250×250 px. Pappenheim-stained. Bone marrow aspirate smear: 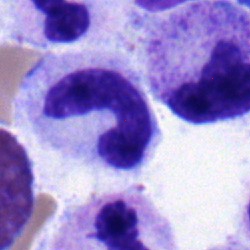 Q: What type of cell is this?
A: Band-form neutrophil.